Field centered on one cell · bone marrow aspirate smear — 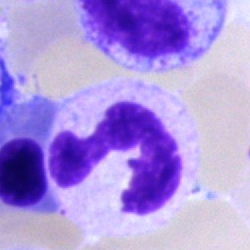

Cell — segmented neutrophil.